Bone marrow smear: 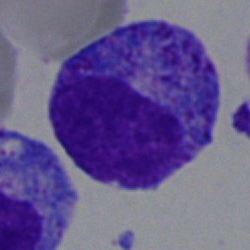Specimen: bone marrow aspirate smear.
Cell: promyelocyte.
Lineage: myeloid.